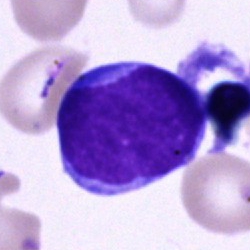
Impression → blast.